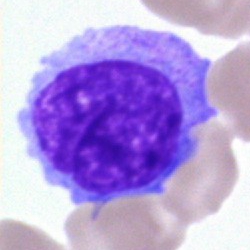
Bone marrow smear showing a monocyte.